Bone marrow smear: 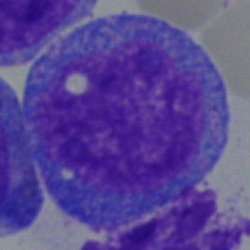 Q: What is shown here?
A: It is a promyelocyte.